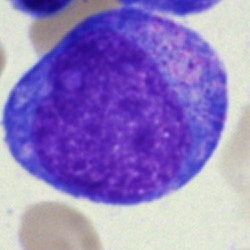 This is a blast cell.